Brightfield microscopy, 40× oil immersion. 250 by 250 pixels. Bone marrow smear — 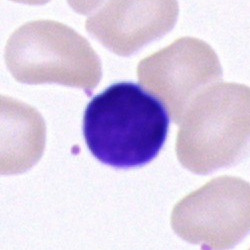
Cell at the center identified as a lymphocyte.